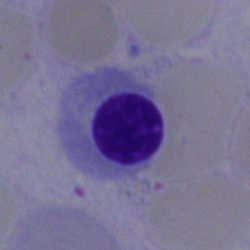 Bone marrow smear showing a normoblast.